Bone marrow smear; cropped around one cell:
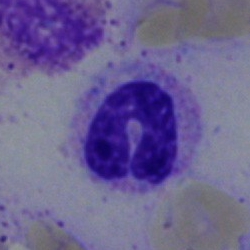Q: Which cell type is shown here?
A: It is a band-form neutrophil.